Field centered on one cell. 40× oil immersion. Bone marrow smear — 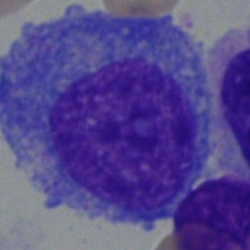The cell is promyelocyte.